Brightfield, 40× oil-immersion objective · bone marrow smear · image size 250×250
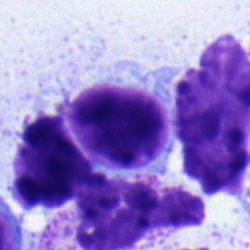

{"cell_type": "lymphocyte", "lineage": "lymphoid"}